Bone marrow aspirate smear.
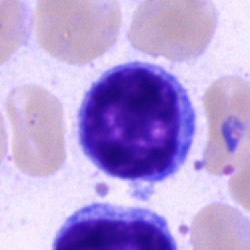

Q: Identify the cell.
A: This is a lymphocyte.